Bone marrow smear · single-cell crop
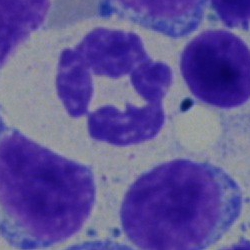Cell at the center identified as a segmented neutrophil.